Bone marrow smear:
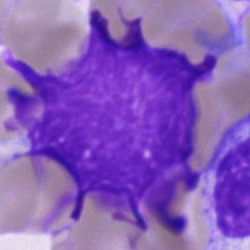An artifact.